Bone marrow aspirate smear. 40× oil immersion — 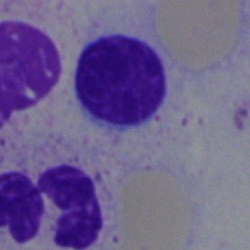

Morphology — lymphocyte.